Bone marrow smear:
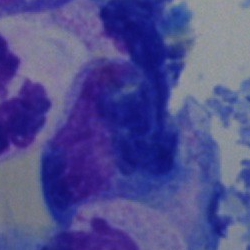 Classification — artifact.